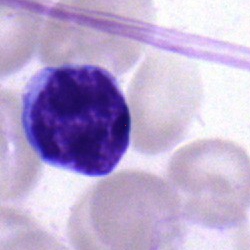

Morphology consistent with a lymphocyte.